Cell of interest centered in the field. Bone marrow smear: 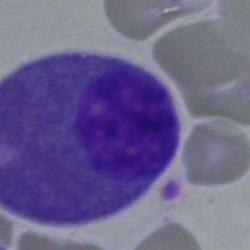

{"cell_type": "eosinophil"}